Bone marrow smear
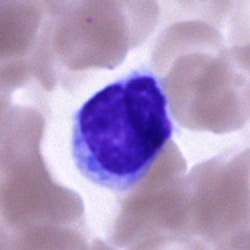Cell type — lymphocyte.